Bone marrow smear — 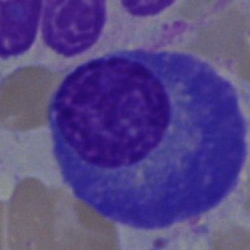Q: Identify the cell.
A: This is a plasma cell.